Automated cell imaging (CellaVision DM96) · peripheral blood smear
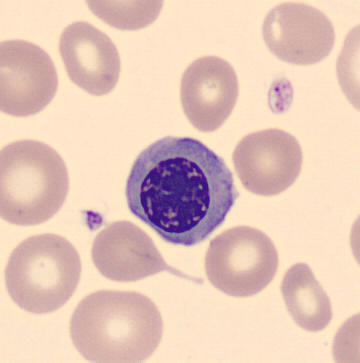 Morphology → normoblast.